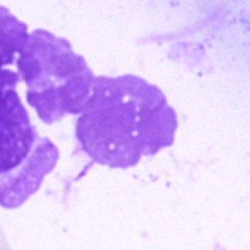

Q: What is shown here?
A: It is an artefact.